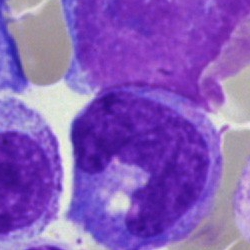 Single-cell crop from a bone marrow smear: lymphocyte.